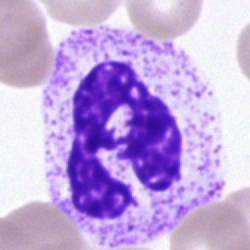

This is a segmented neutrophil.